Peripheral blood film: 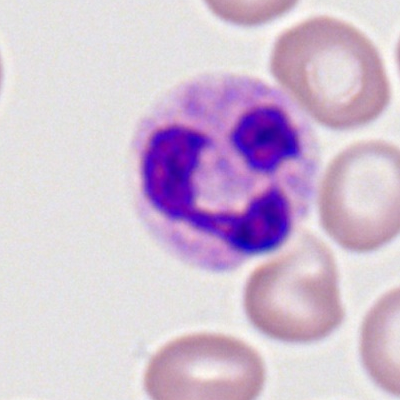

{"cell_type": "neutrophil (segmented)", "lineage": "myeloid"}